Bone marrow aspirate smear:
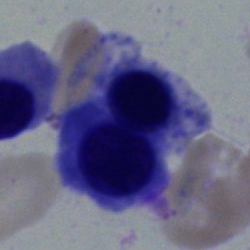 Specimen: bone marrow aspirate smear.
Cell type: nucleated red cell.
Lineage: erythroid.